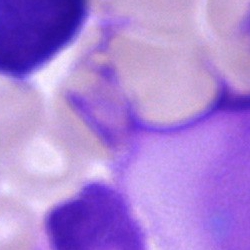
Q: What is shown here?
A: This is an artefact.